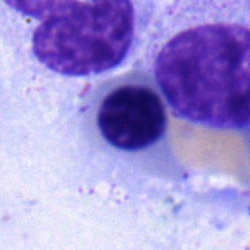

Bone marrow smear showing a nucleated red cell.